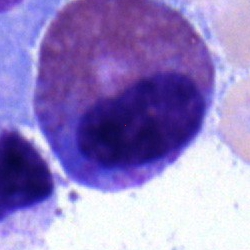 Eosinophilic granulocyte.